Peripheral blood film.
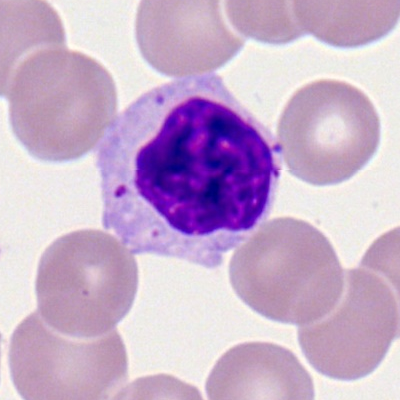

Lymphocyte.